Bone marrow smear; 40× objective, oil immersion; field centered on one cell — 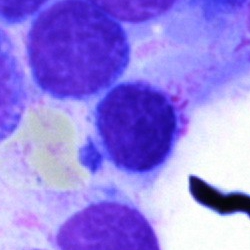Cell at the center identified as a lymphocyte.